250 by 250 pixels. May-Grünwald-Giemsa stain. Bone marrow aspirate smear.
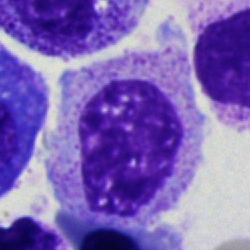 Morphology → myelocyte.